Bone marrow smear.
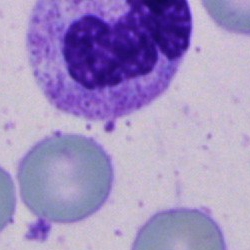Q: Identify the cell.
A: It is a segmented neutrophil.